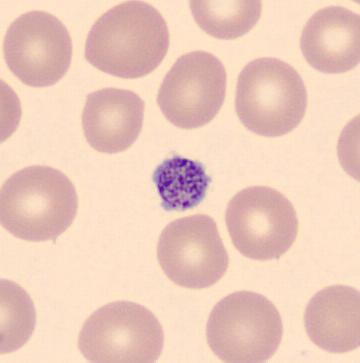
Acquisition: Automated cell imaging (CellaVision DM96); peripheral blood film; 360×363. Q: What is shown here?
A: A platelet (thrombocyte).